Bone marrow aspirate smear · May-Grünwald-Giemsa/Pappenheim stain · 250×250 px: 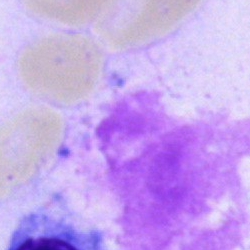Impression → artefact.